40× oil immersion; cropped around one cell; bone marrow aspirate smear.
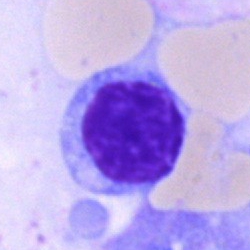
Cell at the center identified as a lymphocyte.